Peripheral blood smear:
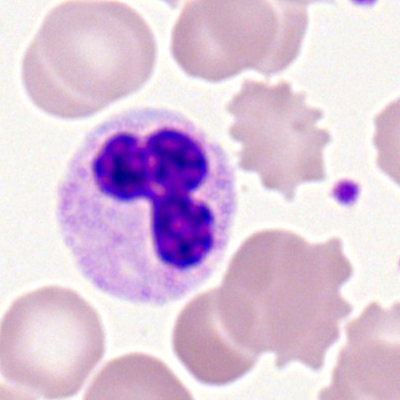

A segmented neutrophil.